Bone marrow smear · brightfield microscopy, 40× oil immersion:
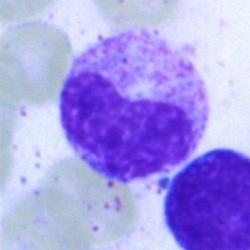

Q: Identify the cell.
A: Band neutrophil.